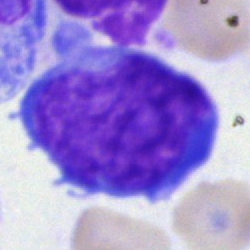The classification is blast.